Bone marrow aspirate smear: 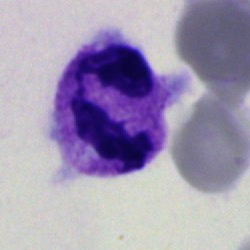
Showing a polymorphonuclear neutrophil.